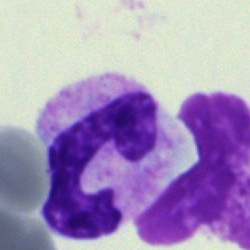The classification is band neutrophil.